Bone marrow aspirate smear · 40× objective, oil immersion
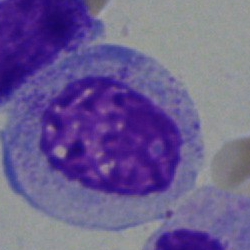Morphology consistent with a stab cell.